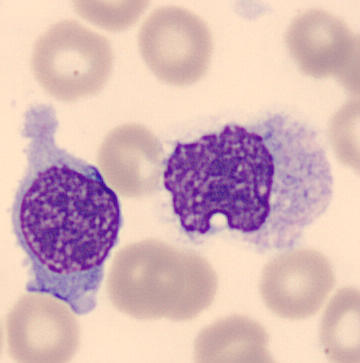

Morphological class — monocyte.